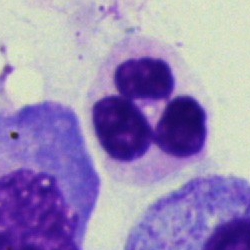

The classification is neutrophil (segmented).